Bone marrow smear: 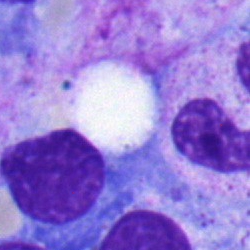Classification = stab cell.